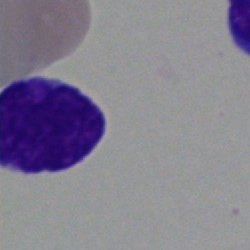 Q: What type of cell is this?
A: A blast cell.